Bone marrow aspirate smear:
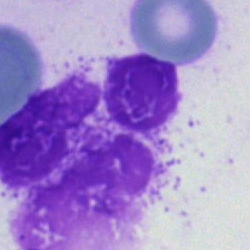 Specimen: bone marrow aspirate smear.
Cell type: artefact.